Bone marrow aspirate smear. 40× oil immersion — 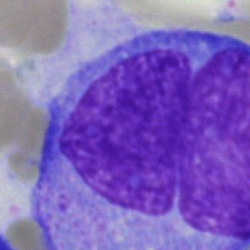
Blast cell.